40× objective, oil immersion. Bone marrow aspirate smear — 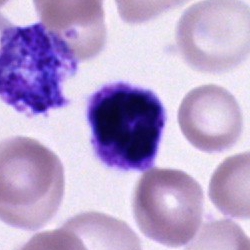
Impression — segmented neutrophil.